May Grünwald-Giemsa stain · peripheral blood smear: 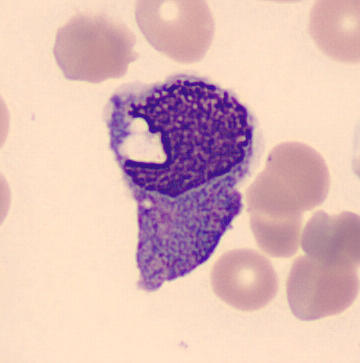Monocyte.